Bone marrow smear: 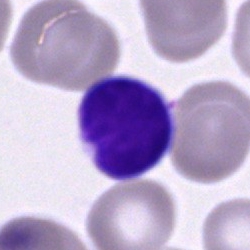The cell type is lymphocyte.